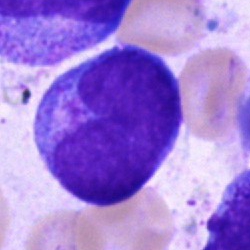 Morphology — blast.